400×400; peripheral blood film; Romanowsky-stained: 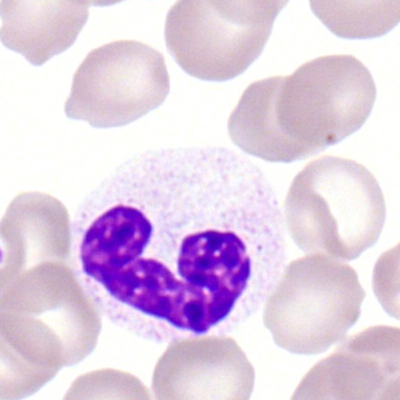
Cell: segmented neutrophil.